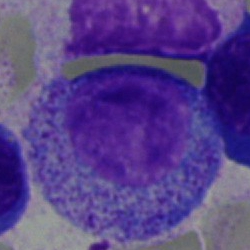
The morphological class is progranulocyte.